Cropped around one cell · bone marrow smear · image size 250×250 — 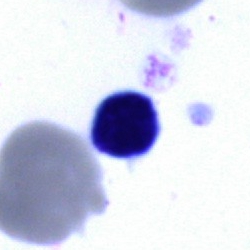 Specimen: bone marrow aspirate smear.
Morphological class: artifact.